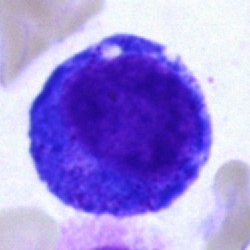 Morphology — promyelocyte.